Bone marrow smear: 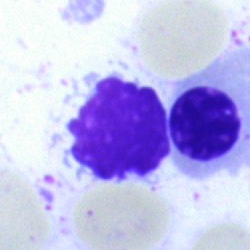
Specimen: bone marrow aspirate smear.
Cell: normoblast.
Lineage: erythroid.